40× objective, oil immersion; bone marrow smear: 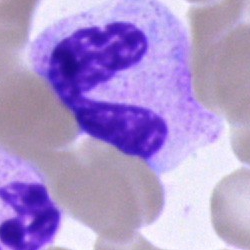 Cell at the center identified as a band-form neutrophil.